Brightfield microscopy, 40× oil immersion. 250×250 px. Bone marrow smear
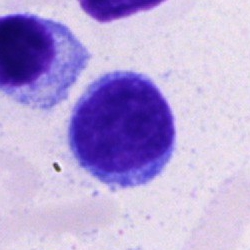

Q: What is shown here?
A: This is a lymphocyte.